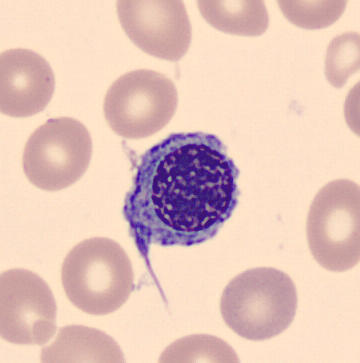Specimen: peripheral blood film.
Classification: nucleated red blood cell.
Lineage: erythroid.